Bone marrow smear — 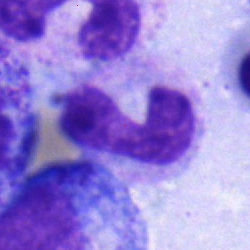{"cell_type": "band neutrophil"}